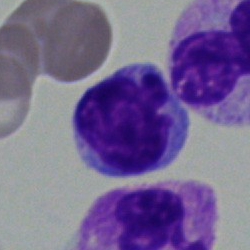Specimen: bone marrow aspirate smear.
Classification: lymphocyte.
Lineage: lymphoid.